May-Grünwald-Giemsa/Pappenheim stain. Bone marrow aspirate smear — 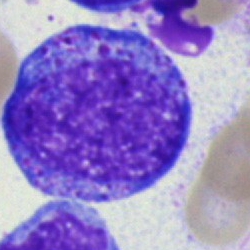Q: What is the morphological classification of this cell?
A: This is a progranulocyte.